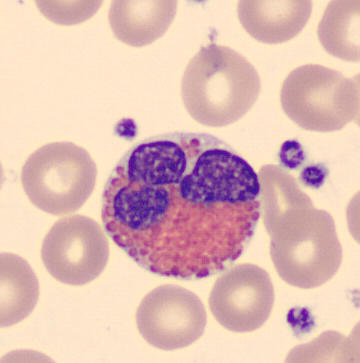Preparation: Peripheral blood film. MGG stain.

Cell: eosinophilic granulocyte.